Bone marrow aspirate smear.
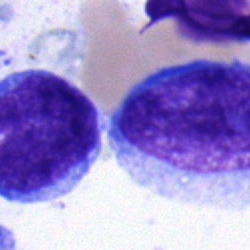

Specimen: bone marrow smear.
Cell type: blast.